Bone marrow aspirate smear: 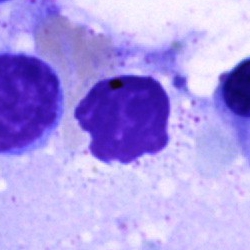Q: What is shown here?
A: Artefact.